Bone marrow smear · single-cell crop
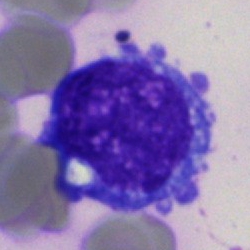
{"cell_type": "blast cell"}